Bone marrow smear
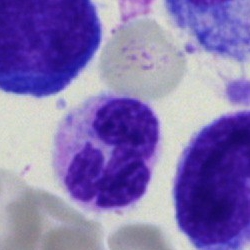 This is a segmented neutrophil.